40× objective, oil immersion · bone marrow aspirate smear: 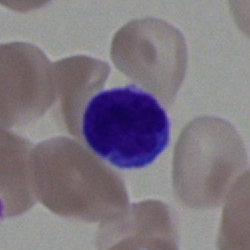Cell — lymphocyte.